Bone marrow aspirate smear.
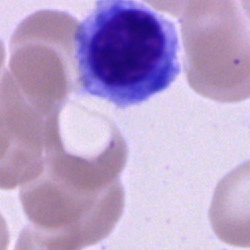 Q: What type of cell is this?
A: This is a nucleated red cell.